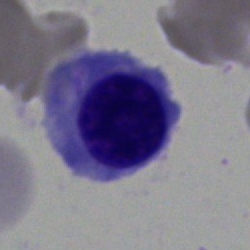
{"cell_type": "erythroblast", "lineage": "erythroid"}